Bone marrow aspirate smear · 40× oil immersion:
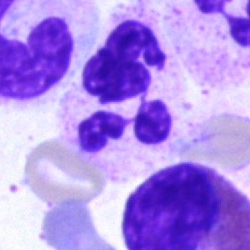

A polymorphonuclear neutrophil.